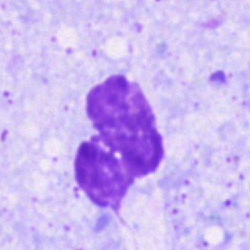 The classification is artifact.